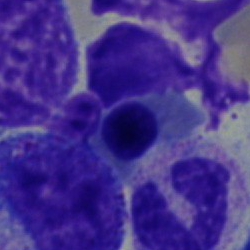The cell type is erythroblast.